Bone marrow smear:
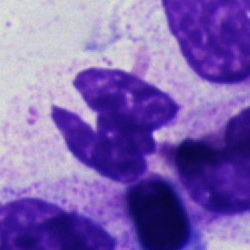 Impression — neutrophil (segmented).